Peripheral blood smear · image size 400×400 · M8 digital microscope (Precipoint), 100× oil immersion: 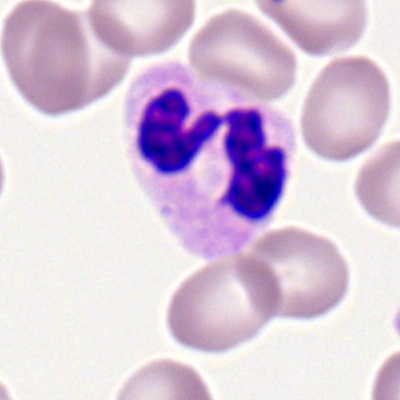 Impression — neutrophil (segmented).